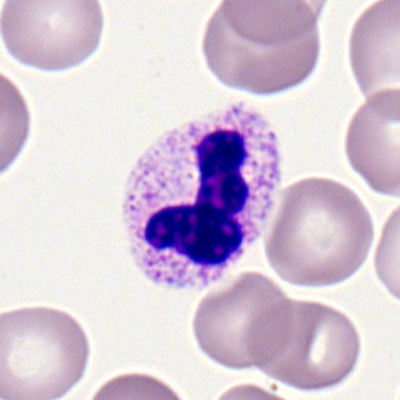

A segmented neutrophil.